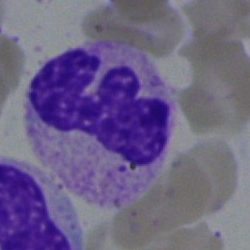
Impression — band neutrophil.